Bone marrow aspirate smear
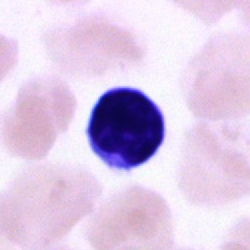

{"cell_type": "lymphocyte"}